250×250 px; bone marrow smear
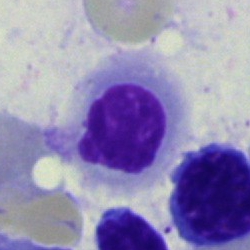 Nucleated red blood cell.